Bone marrow smear · 250×250: 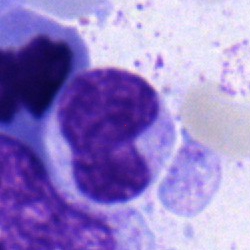

Showing a neutrophil (band).